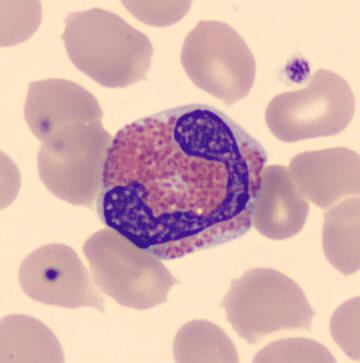

Preparation: Peripheral blood smear. Imaged on a CellaVision DM96 analyser. MGG stain. The cell type is eosinophilic granulocyte.